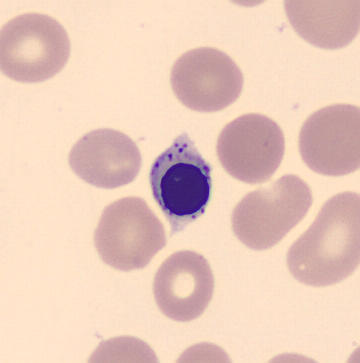 360×363 px · peripheral blood smear.
Classification — normoblast.